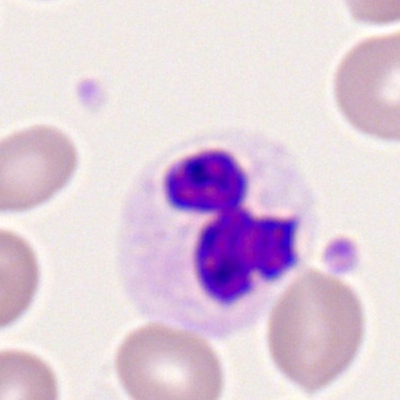
Classification = neutrophil (segmented).